Peripheral blood film; Romanowsky-type stain; field centered on one cell: 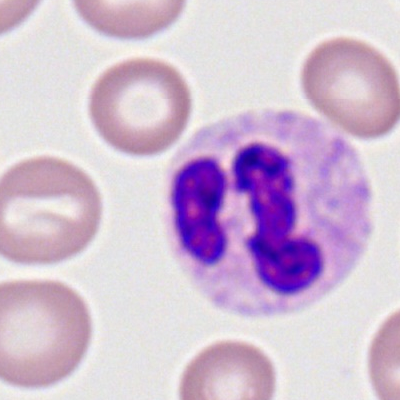
Segmented neutrophil.